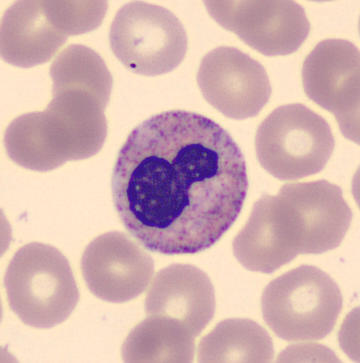 Image size 360×363; peripheral blood film. The cell type is neutrophil (segmented).